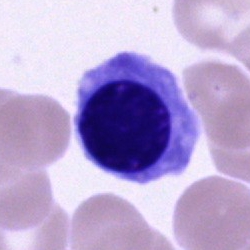
Morphology → nucleated red cell.